Peripheral blood film — 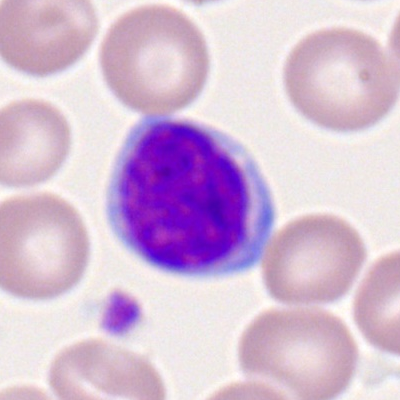
Morphology consistent with a lymphocyte.